Bone marrow smear — 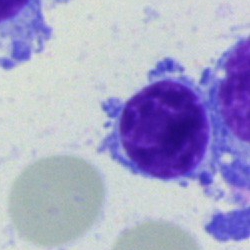Q: What is shown here?
A: Lymphocyte.